Bone marrow aspirate smear — 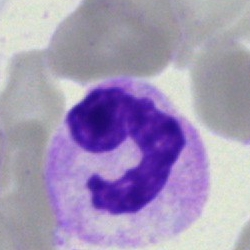Q: Which cell type is shown here?
A: It is a polymorphonuclear neutrophil.